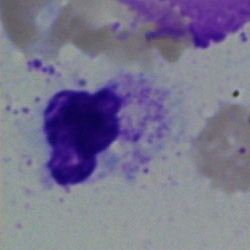 Specimen: bone marrow aspirate smear.
Classification: polymorphonuclear neutrophil.